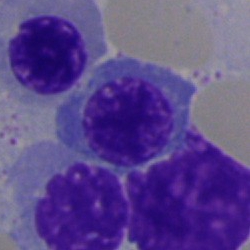
Specimen: bone marrow aspirate smear.
Cell: nucleated red blood cell.